Bone marrow aspirate smear; cropped around one cell — 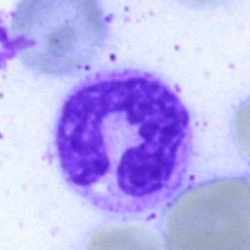 Q: What is the morphological classification of this cell?
A: It is a segmented neutrophil.